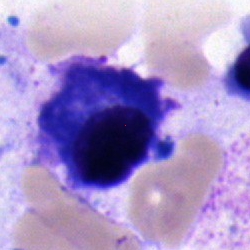
Showing a plasma cell.